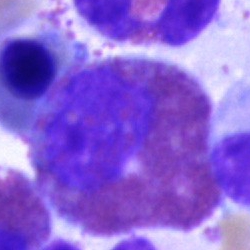 An eosinophilic granulocyte on a bone marrow smear.